Bone marrow smear: 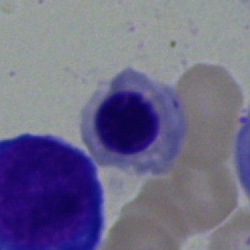

Morphological class = normoblast.